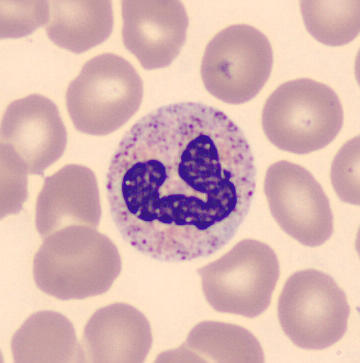

Preparation: Peripheral blood film.

The cell is neutrophil (segmented).